Bone marrow aspirate smear; May-Grünwald-Giemsa stain:
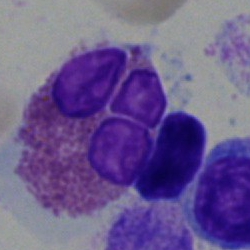

Cell at the center identified as an eosinophil.